250×250 px. Brightfield, 40× oil-immersion objective. Bone marrow smear
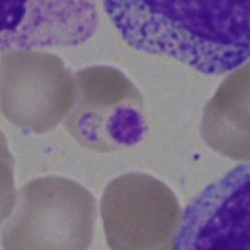
Artefact.